Pappenheim-stained · bone marrow aspirate smear.
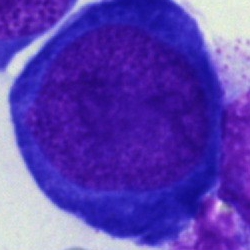Q: Which cell type is shown here?
A: A proerythroblast.